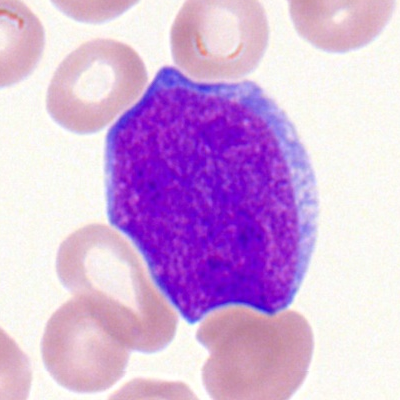
Morphology consistent with a myeloid blast.